May-Grünwald-Giemsa stain; bone marrow smear; cell of interest centered in the field: 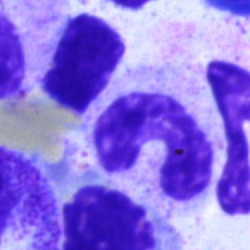
{"cell_type": "neutrophil (band)", "lineage": "myeloid"}